Peripheral blood film. Romanowsky-stained.
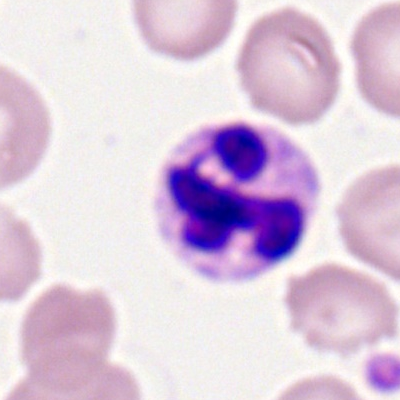

{"cell_type": "neutrophil (segmented)"}